Peripheral blood smear.
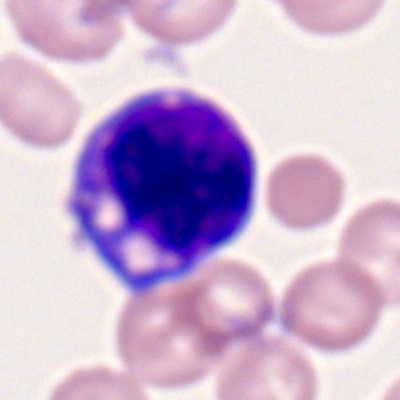
A myeloid blast.